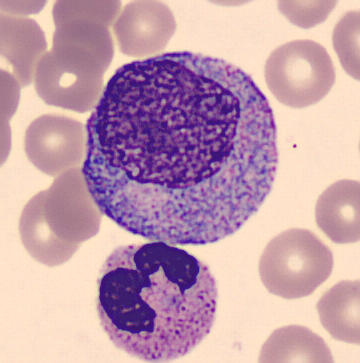

The morphological class is promyelocyte.
Cropped around one cell; peripheral blood smear.